Brightfield microscopy, 40× oil immersion · bone marrow smear:
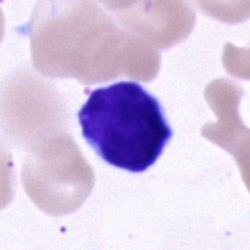 Cell type — lymphocyte.